Bone marrow aspirate smear.
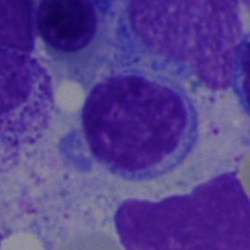

This is a lymphocyte.